Bone marrow smear — 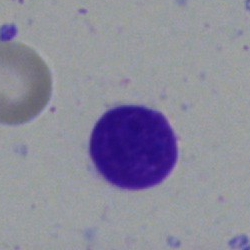

Q: Identify the cell.
A: A lymphocyte.